Bone marrow aspirate smear
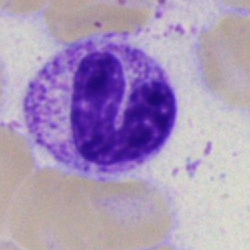Showing a stab cell.